Image size 250×250 · bone marrow smear · single-cell crop — 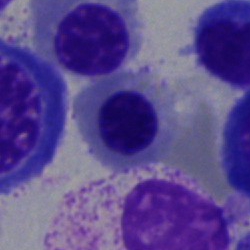Morphology consistent with a normoblast.